Bone marrow smear · 250×250 px:
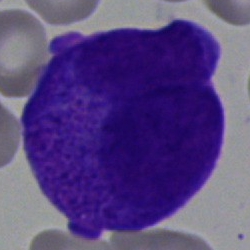 Q: Which cell type is shown here?
A: It is a blast cell.